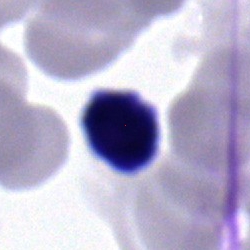
{"cell_type": "lymphocyte"}